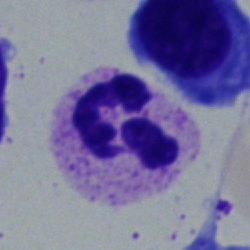

Morphological class = segmented neutrophil.